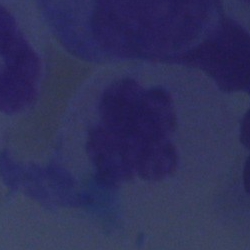This is an artifact.